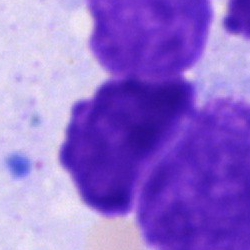

Q: What is shown here?
A: This is an artifact.